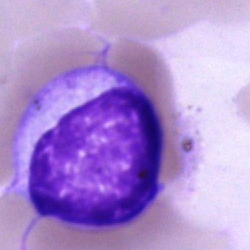

An artifact on a bone marrow smear.